Bone marrow aspirate smear; 250×250 — 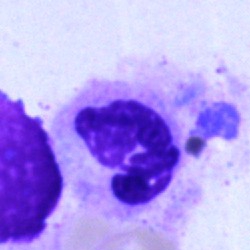 Specimen: bone marrow smear.
Cell: polymorphonuclear neutrophil.
Lineage: myeloid.